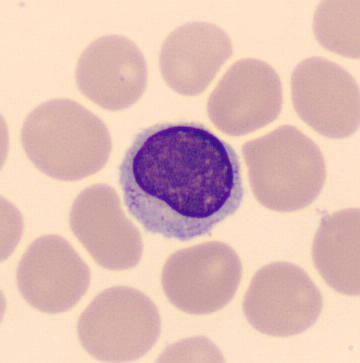Acquisition: Automated cell imaging (CellaVision DM96). Peripheral blood smear. Identified as a lymphocyte.